Peripheral blood film.
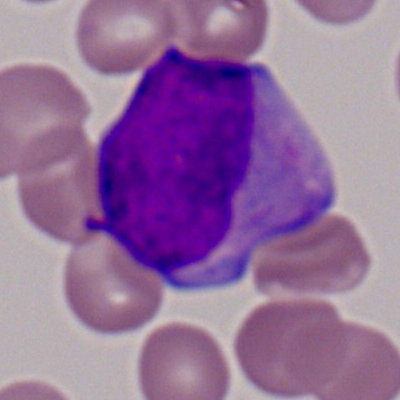 Morphological class: myeloblast.